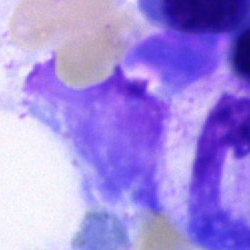 {"cell_type": "artifact"}